Bone marrow aspirate smear. Field centered on one cell. 40× objective, oil immersion.
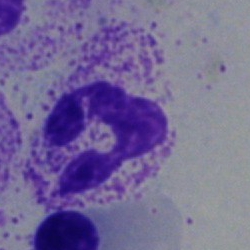
The cell shown is a polymorphonuclear neutrophil.